Peripheral blood film. Field centered on one cell. 400×400
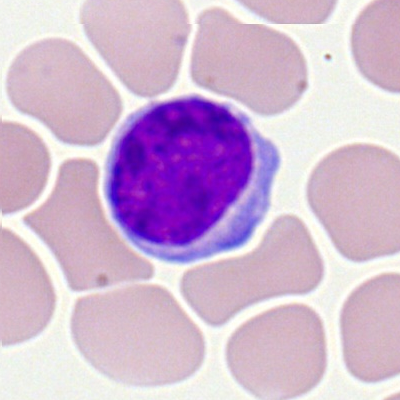Cell at the center identified as a typical lymphocyte.